Field centered on one cell; bone marrow aspirate smear: 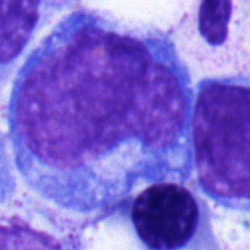Q: What is shown here?
A: A blast.